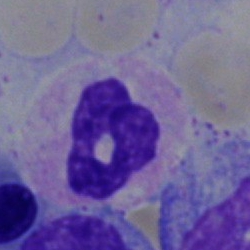

Segmented neutrophil.